Bone marrow aspirate smear. May-Grünwald-Giemsa/Pappenheim stain: 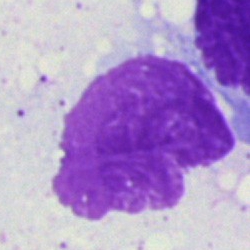

Cell type: artefact.